Cell of interest centered in the field. Bone marrow smear. 250×250.
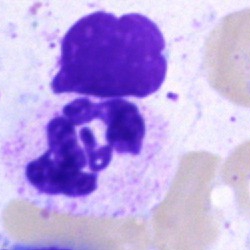 Q: What is the morphological classification of this cell?
A: Polymorphonuclear neutrophil.